Bone marrow smear
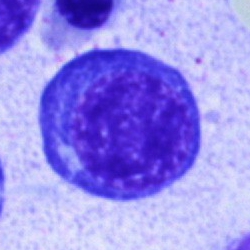
Impression → normoblast.